Bone marrow aspirate smear. Brightfield, 40× oil-immersion objective — 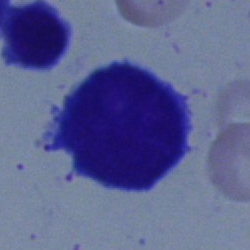A blast.